Bone marrow aspirate smear — 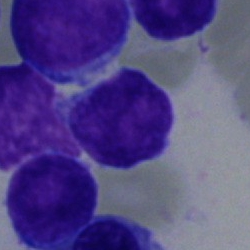 A blast.